Bone marrow aspirate smear: 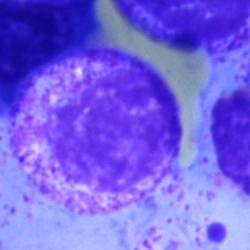
This is a myelocyte.